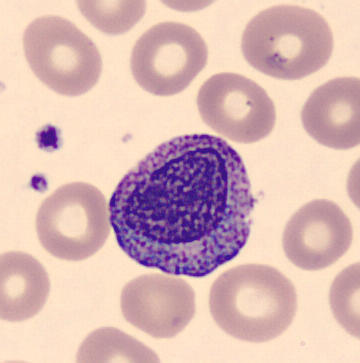

Q: What is shown here?
A: A myelocyte. Acquisition: Peripheral blood film.